Bone marrow smear:
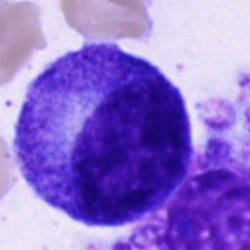 Impression — progranulocyte.